May-Grünwald-Giemsa/Pappenheim stain · 250×250 px · bone marrow aspirate smear
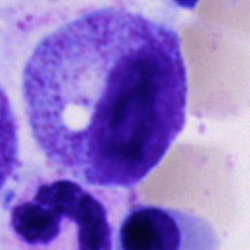

{"cell_type": "promyelocyte", "lineage": "myeloid"}